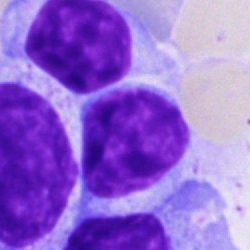
Classification — lymphocyte.